Bone marrow aspirate smear: 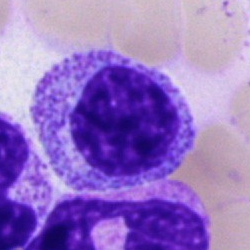{"cell_type": "myelocyte"}